40× objective, oil immersion. Bone marrow smear — 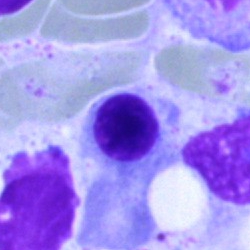

Morphology consistent with a normoblast.